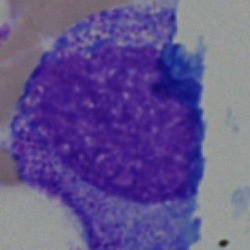 Impression → progranulocyte.